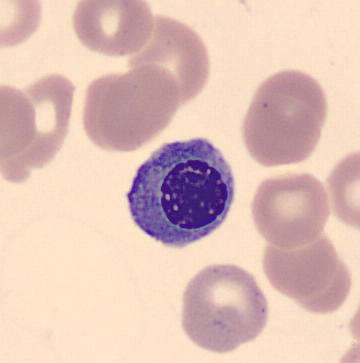

Nucleated red cell.
Peripheral blood smear.